Bone marrow aspirate smear — 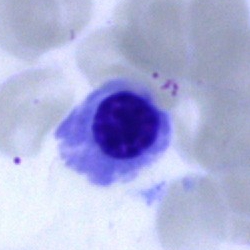

An erythroblast.